Bone marrow smear:
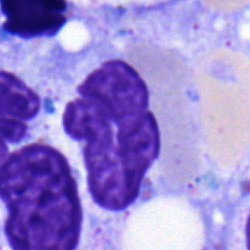 The cell type is segmented neutrophil.